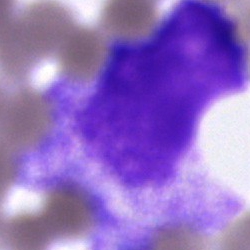 Showing an artefact.